Bone marrow aspirate smear: 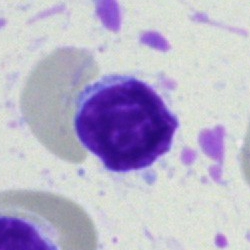

Specimen: bone marrow aspirate smear.
Cell type: lymphocyte.